Bone marrow smear; MGG-stained; brightfield, 40× oil-immersion objective: 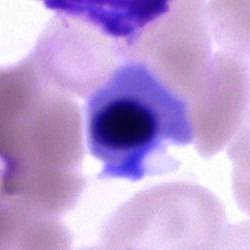
{"cell_type": "normoblast", "lineage": "erythroid"}